Bone marrow aspirate smear · cropped around one cell
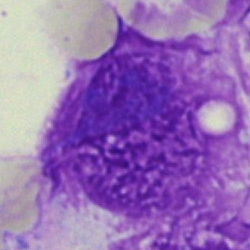
Cell at the center identified as an artifact.